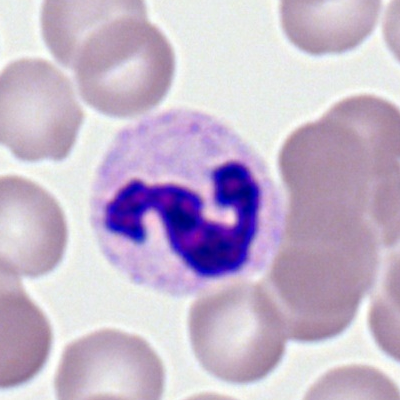

Morphological class — neutrophil (segmented).